Bone marrow smear. Brightfield microscopy, 40× oil immersion. May-Grünwald-Giemsa/Pappenheim stain — 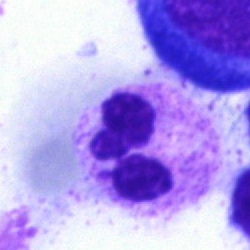
Morphology — segmented neutrophil.